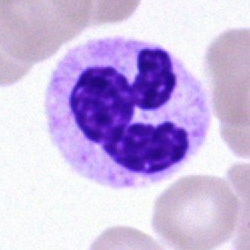Q: What is the morphological classification of this cell?
A: This is a neutrophil (segmented).